Peripheral blood film
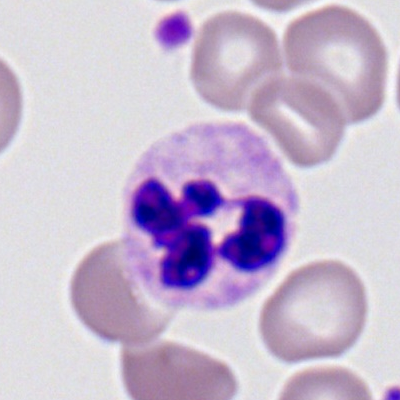

This is a segmented neutrophil.